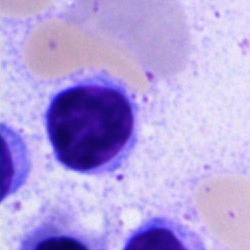The classification is lymphocyte.